40× oil immersion. Bone marrow aspirate smear.
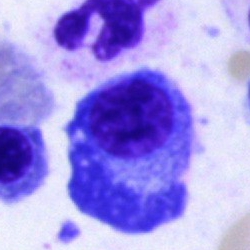

Plasma cell.